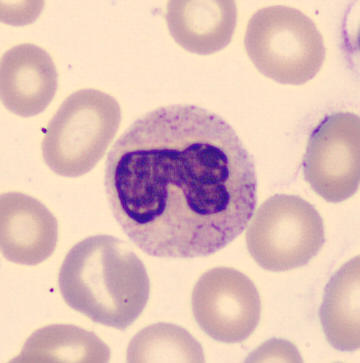

Classification: band neutrophil.
Image: Peripheral blood smear.